Bone marrow aspirate smear: 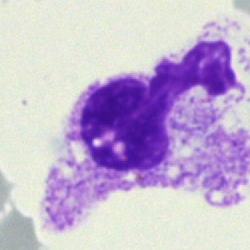 Morphology consistent with a neutrophil (segmented).